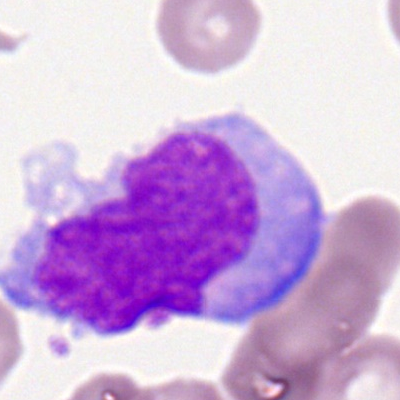

A monocyte on a peripheral blood smear.